250 by 250 pixels. Bone marrow smear.
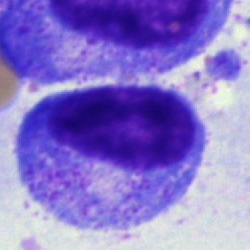
Cell type = promyelocyte.